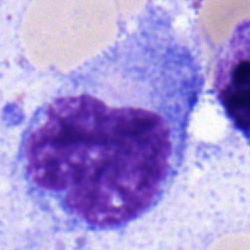
This is a monocyte.